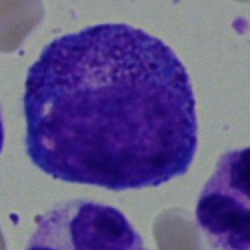Cell at the center identified as a promyelocyte.